Bone marrow smear. 40× oil immersion. Image size 250×250 — 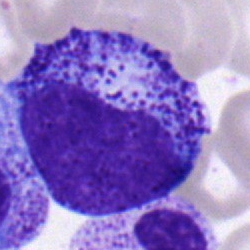 Q: Which cell type is shown here?
A: A myelocyte.